250×250 px; bone marrow smear
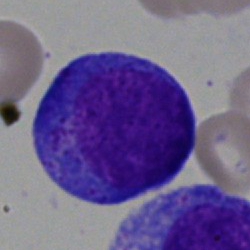
Impression — progranulocyte.